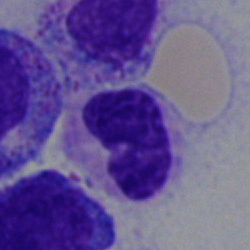
{"cell_type": "neutrophil (segmented)", "lineage": "myeloid"}